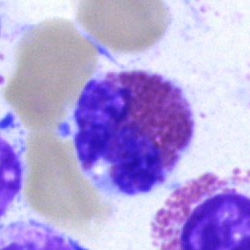
Bone marrow smear showing an eosinophilic granulocyte.